Bone marrow aspirate smear — 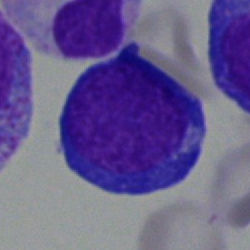
A nucleated red cell.